Bone marrow smear — 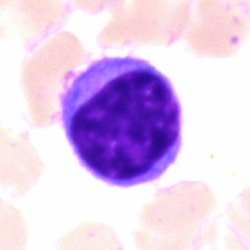Morphology → lymphocyte.